Bone marrow aspirate smear.
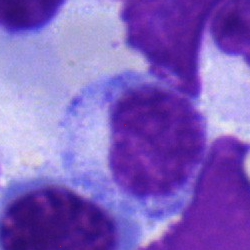
Cell at the center identified as a myelocyte.